Bone marrow smear; 250×250.
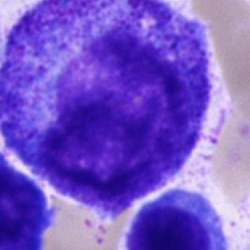

A promyelocyte.